Bone marrow aspirate smear: 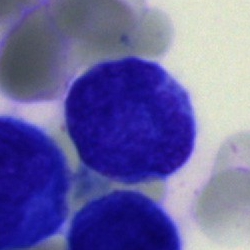
Morphological class = blast cell.